Bone marrow smear; cropped around one cell; Pappenheim-stained: 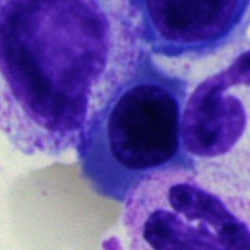The classification is erythroblast.